Bone marrow aspirate smear.
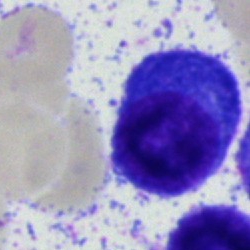
Morphological class — plasmacyte.